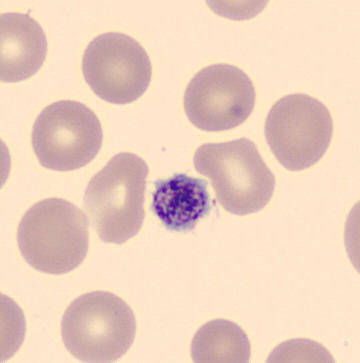360×363. Peripheral blood film. Cell type: thrombocyte.